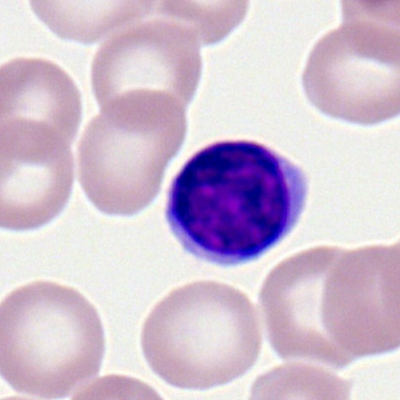 Impression → lymphocyte.